Image size 250×250; bone marrow aspirate smear:
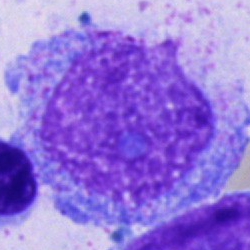
Morphology consistent with an unidentifiable cell.